Bone marrow smear. 250×250 px: 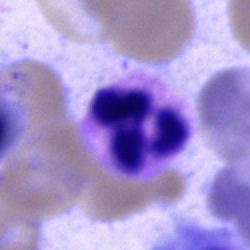 The classification is neutrophil (segmented).